Bone marrow smear · 250×250 px.
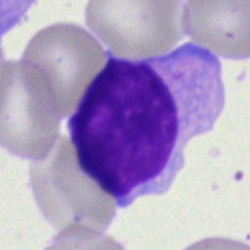
Specimen: bone marrow smear.
Morphological class: lymphocyte.
Lineage: lymphoid.